Bone marrow smear:
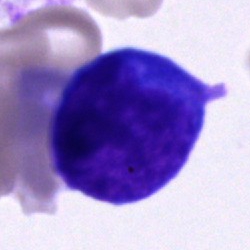 Proerythroblast.